Bone marrow aspirate smear: 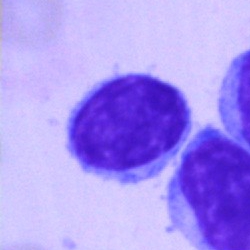
This is a lymphocyte.